Peripheral blood smear · cell of interest centered in the field · image size 400×400
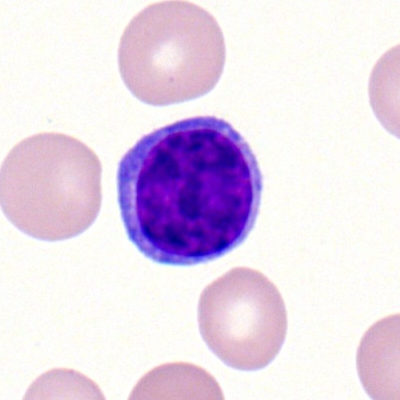Morphological class: typical lymphocyte.